Field centered on one cell · bone marrow smear: 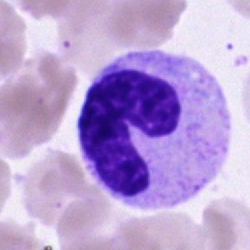
A band-form neutrophil.